Bone marrow smear:
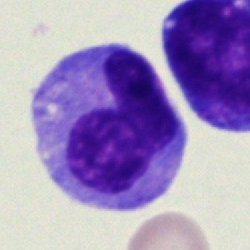 Cell: monocyte.